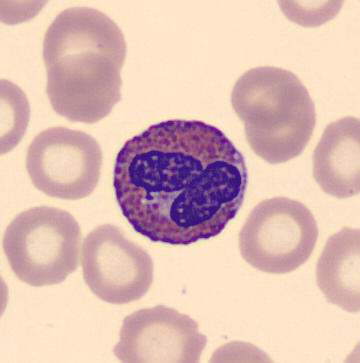

Preparation: Peripheral blood smear; automated cell imaging (CellaVision DM96).
Identified as an eosinophilic granulocyte.